Bone marrow smear.
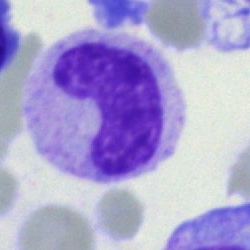Q: Identify the cell.
A: This is a band-form neutrophil.